Pappenheim-stained · bone marrow aspirate smear
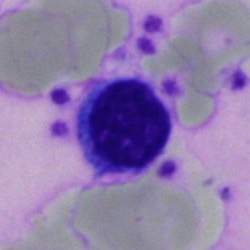

Morphology consistent with a lymphocyte.